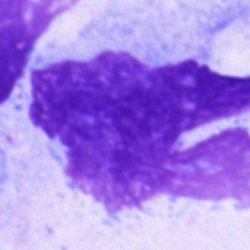

This is an artefact.